Bone marrow smear · cell of interest centered in the field · 250×250 px — 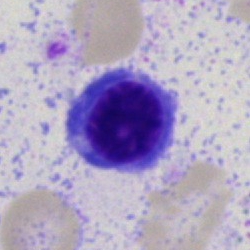

Cell = erythroblast.